Bone marrow aspirate smear.
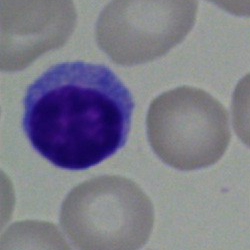 The cell type is lymphocyte.